Bone marrow smear.
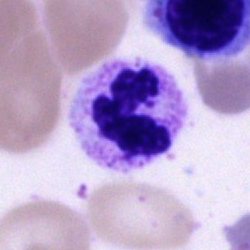
Morphology → polymorphonuclear neutrophil.